250×250. Bone marrow aspirate smear. Cell of interest centered in the field
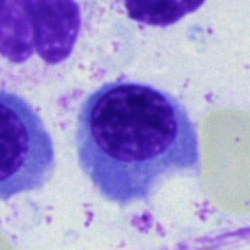The morphological class is normoblast.